Bone marrow smear: 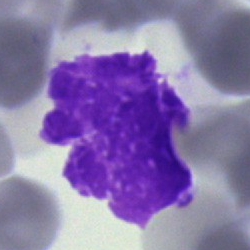

Cell at the center identified as an artefact.